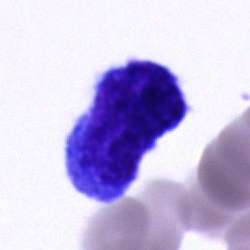
Morphology — blast.